May-Grünwald-Giemsa stain; bone marrow aspirate smear.
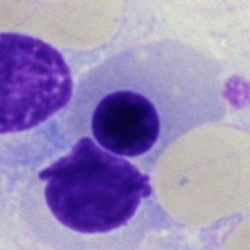Morphology — nucleated red blood cell.